Peripheral blood smear:
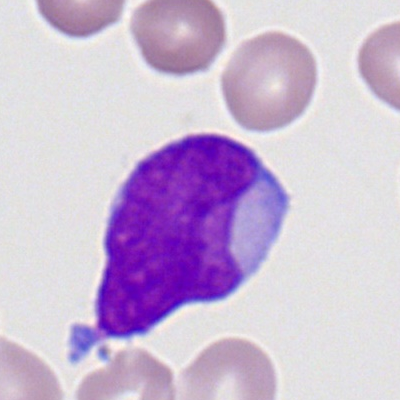 The cell type is myeloblast.